Bone marrow aspirate smear: 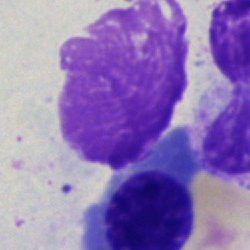

The cell shown is an artifact.